Bone marrow aspirate smear · field centered on one cell.
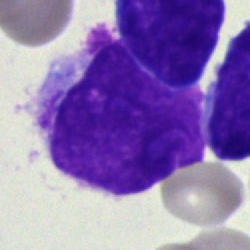

Impression — artifact.